Bone marrow aspirate smear · cropped around one cell · MGG-stained: 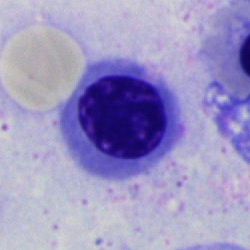Specimen: bone marrow aspirate smear.
Cell type: normoblast.
Lineage: erythroid.